Bone marrow aspirate smear: 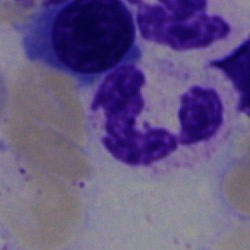

This is a polymorphonuclear neutrophil.